Bone marrow smear:
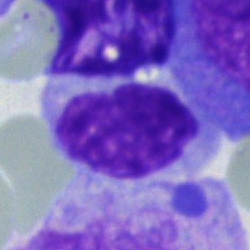 Classification: lymphocyte.